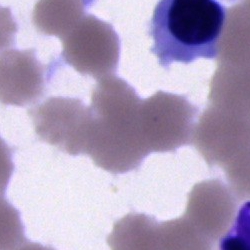Cell type: erythroblast.